Bone marrow aspirate smear:
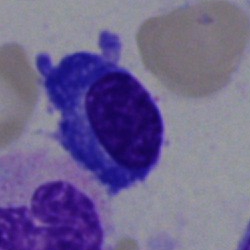 A plasma cell.